Pappenheim-stained · bone marrow aspirate smear: 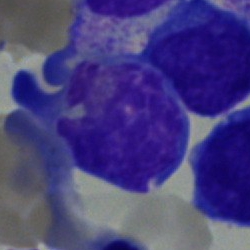 Q: What is shown here?
A: A blast.